Bone marrow smear:
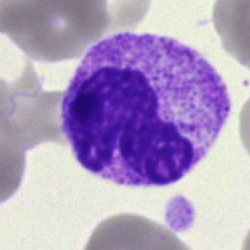 Q: What is shown here?
A: Neutrophil (band).